Field centered on one cell · bone marrow smear: 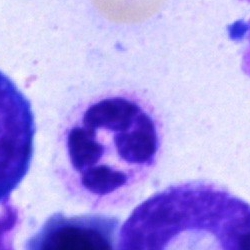 Morphology consistent with a neutrophil (segmented).